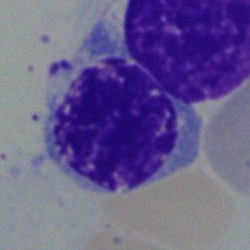

Q: Identify the cell.
A: This is a nucleated red blood cell.